Bone marrow aspirate smear. May-Grünwald-Giemsa stain: 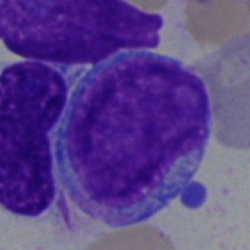
The morphological class is blast.